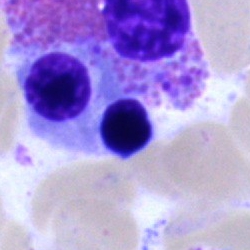Specimen: bone marrow smear.
Classification: nucleated red cell.
Lineage: erythroid.